Bone marrow smear: 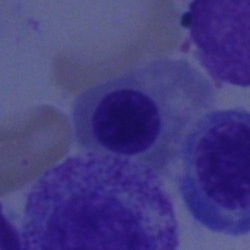 Cell = nucleated red blood cell.